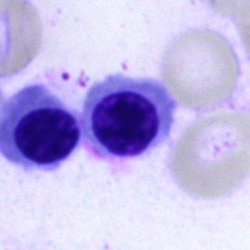 The classification is erythroblast.